Bone marrow aspirate smear. Single-cell crop. MGG-stained
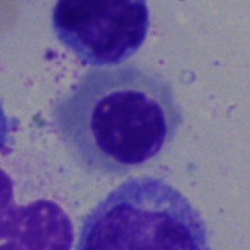Cell type: nucleated red cell.